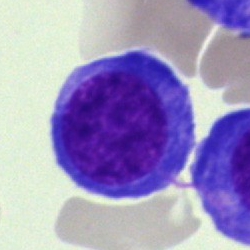

{"cell_type": "erythroblast"}